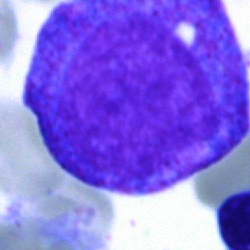 Classification: progranulocyte.